40× oil immersion · 250×250 px · bone marrow smear:
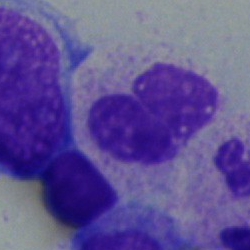 Neutrophil (band).